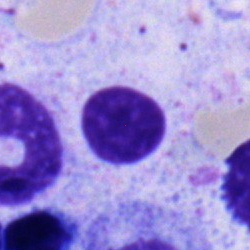

Classification — lymphocyte.